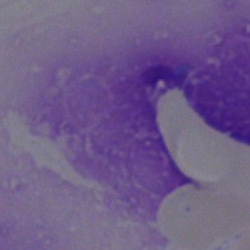

Bone marrow aspirate smear, cell at the center — artefact.